Bone marrow smear. MGG-stained. Single-cell crop: 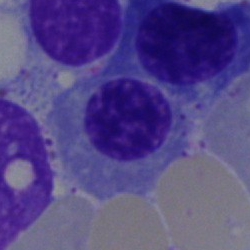
Cell = erythroblast.